40× objective, oil immersion · field centered on one cell · bone marrow smear — 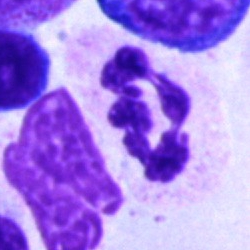 Cell at the center identified as a polymorphonuclear neutrophil.